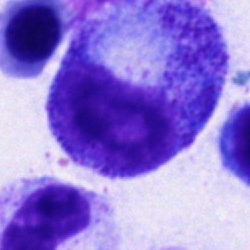
Cell at the center identified as a progranulocyte.